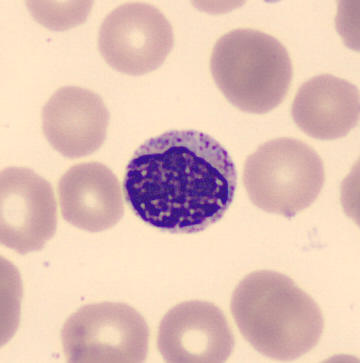 Identified as a myelocyte. Acquisition: Peripheral blood smear. 360×363 px. Field centered on one cell.